Peripheral blood film; Romanowsky stain; 100× oil immersion:
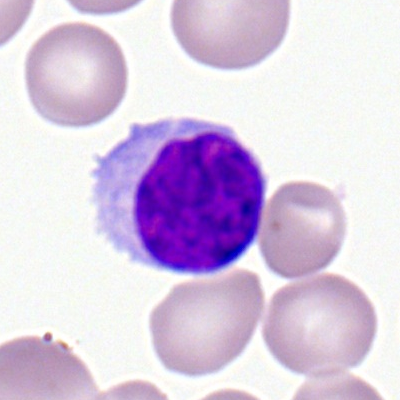

Showing a lymphocyte.